Romanowsky-stained. Peripheral blood smear — 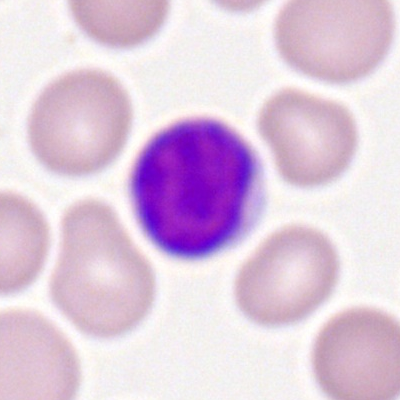
The cell shown is a typical lymphocyte.